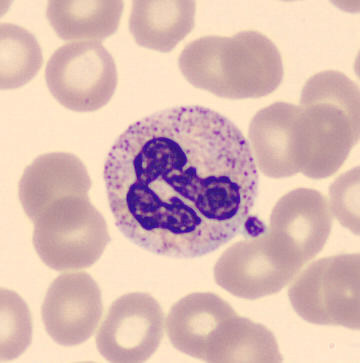
Cell at the center identified as a neutrophil (segmented).
Acquisition: Peripheral blood film · May Grünwald-Giemsa stain.